Peripheral blood film. M8 digital microscope (Precipoint), 100× oil immersion:
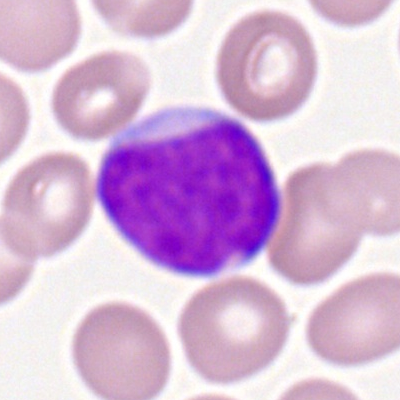Morphology consistent with a myeloid blast.